Bone marrow aspirate smear
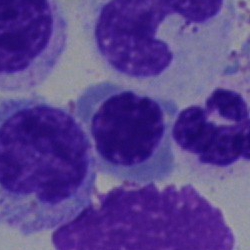Q: Identify the cell.
A: Nucleated red cell.